Peripheral blood film; 400 by 400 pixels:
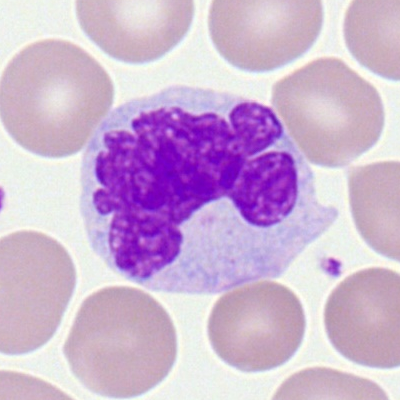 Q: What is shown here?
A: Monocyte.